Bone marrow aspirate smear: 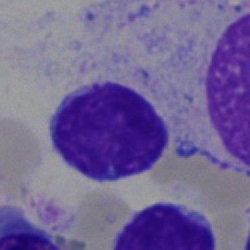

The cell type is lymphocyte.